Bone marrow aspirate smear — 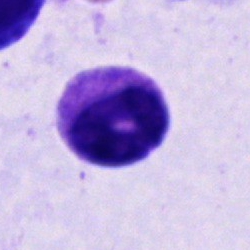Cell: band neutrophil.